MGG-stained; bone marrow aspirate smear
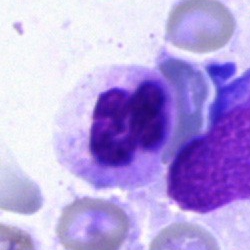
This is a polymorphonuclear neutrophil.